Bone marrow aspirate smear · May-Grünwald-Giemsa stain — 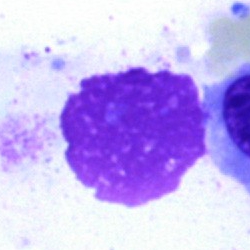Q: What is shown here?
A: It is an artifact.